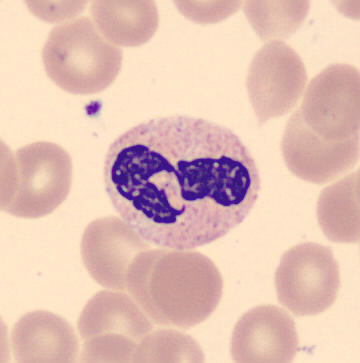

Classification = polymorphonuclear neutrophil.
Image: Peripheral blood smear.